Bone marrow smear: 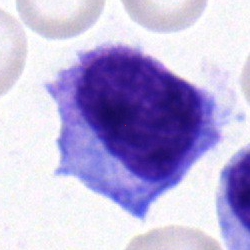
Cell = hairy cell.